May-Grünwald-Giemsa/Pappenheim stain; cropped around one cell; bone marrow aspirate smear
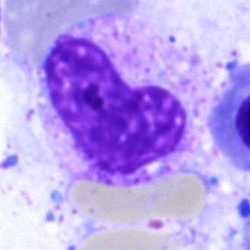

Specimen: bone marrow smear.
Cell: metamyelocyte.
Lineage: myeloid.